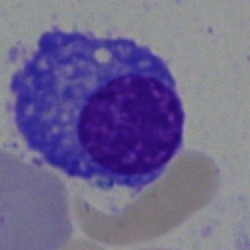 Specimen: bone marrow smear.
Cell type: plasma cell.